250×250 · bone marrow aspirate smear — 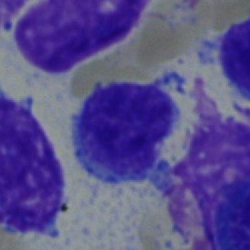Morphology consistent with a lymphocyte.